Bone marrow aspirate smear.
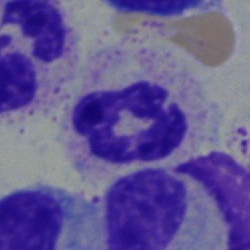 Q: Which cell type is shown here?
A: A neutrophil (segmented).